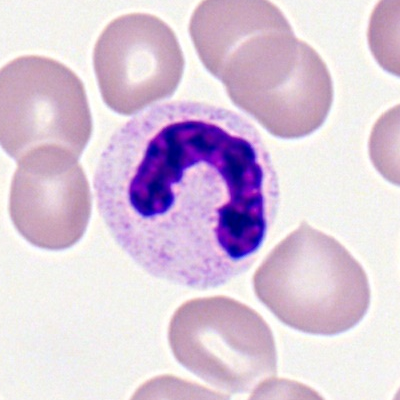
{"cell_type": "band neutrophil", "lineage": "myeloid"}